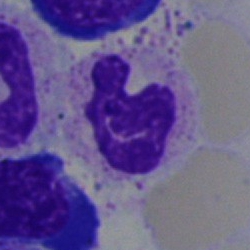
This is a segmented neutrophil.